Bone marrow aspirate smear; MGG-stained:
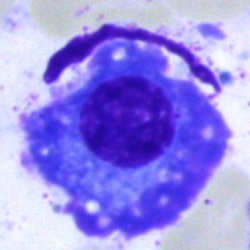 Showing a plasma cell.